Bone marrow aspirate smear. 250 by 250 pixels.
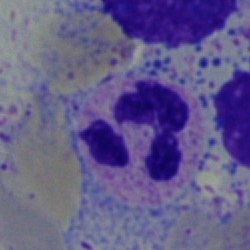 Cell: polymorphonuclear neutrophil.